Field centered on one cell. Bone marrow smear
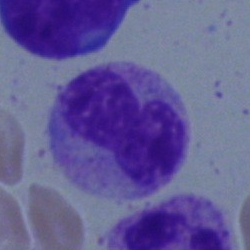
Cell — neutrophil (band).